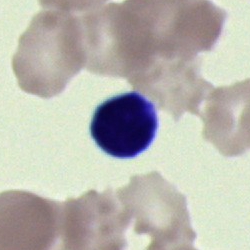

Morphological class: lymphocyte.